Bone marrow smear · single-cell crop · image size 250×250: 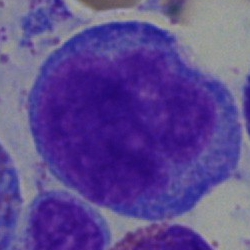Specimen: bone marrow smear.
Morphological class: blast.